Bone marrow aspirate smear: 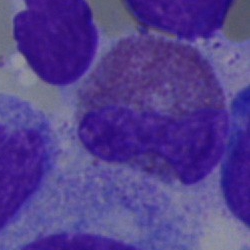 {"cell_type": "eosinophil", "lineage": "myeloid"}